Bone marrow smear:
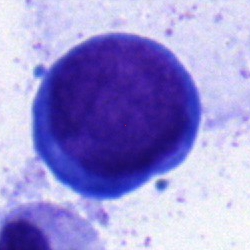 A proerythroblast.